Bone marrow aspirate smear
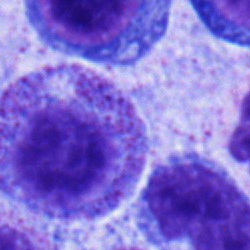Specimen: bone marrow aspirate smear.
Classification: normoblast.